Bone marrow smear:
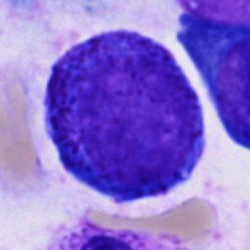Q: Identify the cell.
A: This is a promyelocyte.